250×250 px; cell of interest centered in the field; bone marrow smear.
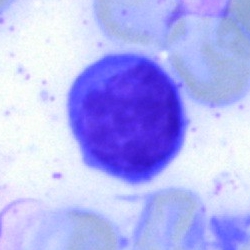

Morphology → lymphocyte.